Cropped around one cell · 250×250 · bone marrow aspirate smear:
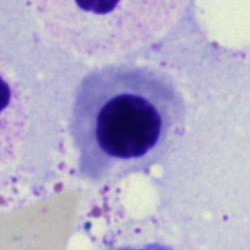 Cell — nucleated red cell.